Bone marrow aspirate smear
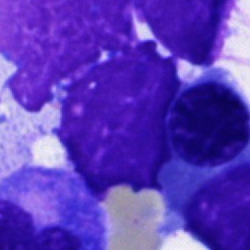 Specimen: bone marrow smear.
Morphological class: artifact.